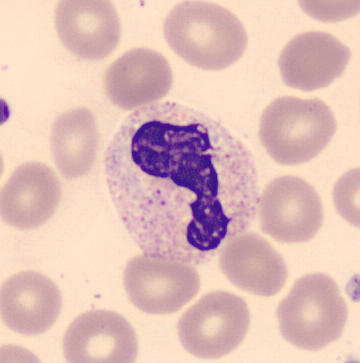Q: What type of cell is this?
A: Neutrophil (band).